Bone marrow smear: 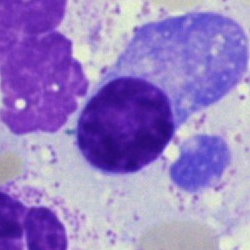

Classification = plasmacyte.